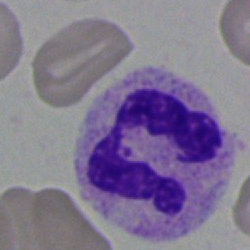
A polymorphonuclear neutrophil on a bone marrow smear.